Bone marrow aspirate smear: 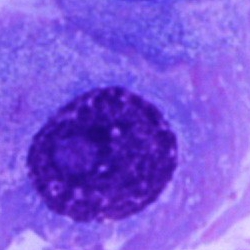

Q: What type of cell is this?
A: A plasma cell.